Bone marrow aspirate smear; field centered on one cell: 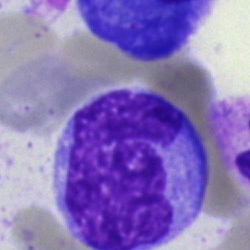 A monocyte.